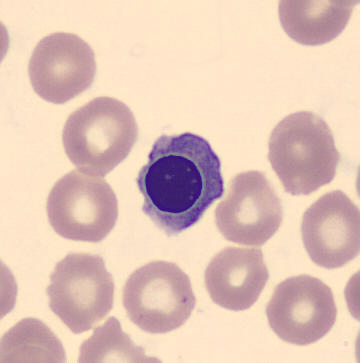 Cell = erythroblast. Peripheral blood film.